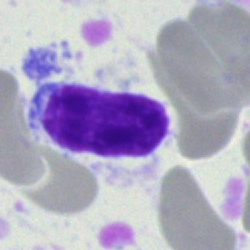Q: What is the morphological classification of this cell?
A: This is a lymphocyte.